Cropped around one cell · Pappenheim-stained · bone marrow aspirate smear.
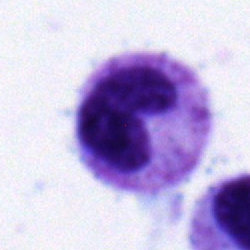 Impression — polymorphonuclear neutrophil.